Peripheral blood smear
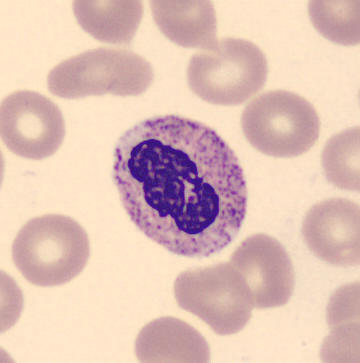
Morphological class — polymorphonuclear neutrophil.